Peripheral blood smear
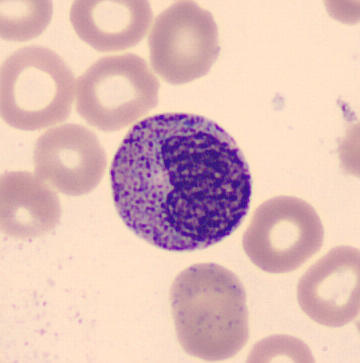
Cell at the center identified as a metamyelocyte.